Bone marrow aspirate smear — 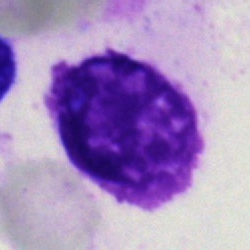 Morphology → artifact.